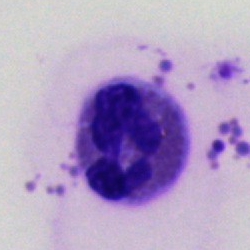 Impression — eosinophil.